Bone marrow smear
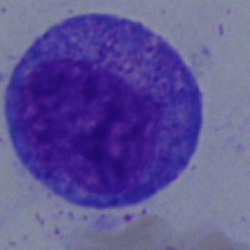Q: Identify the cell.
A: Promyelocyte.